Peripheral blood smear.
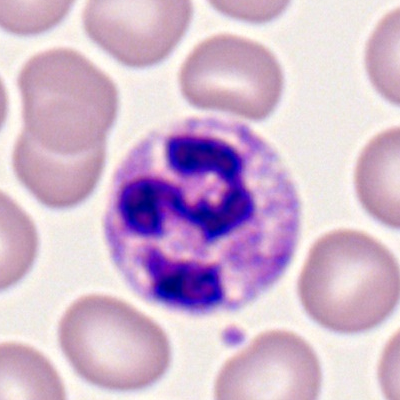

The cell shown is a segmented neutrophil.